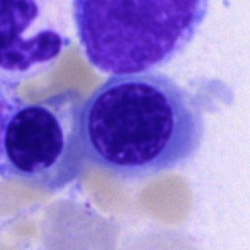 Specimen: bone marrow aspirate smear.
Cell type: nucleated red cell.
Lineage: erythroid.